250×250; bone marrow smear: 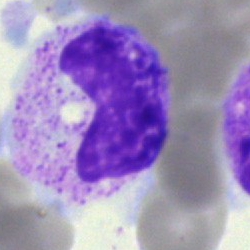
Specimen: bone marrow aspirate smear.
Cell type: band-form neutrophil.
Lineage: myeloid.